Peripheral blood film
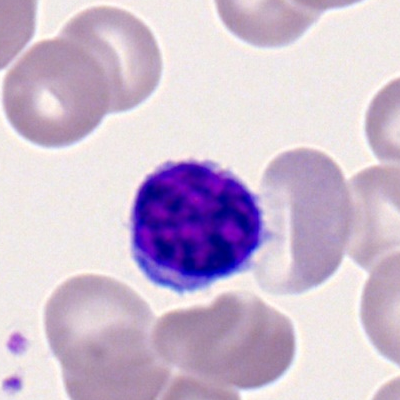Morphology consistent with a typical lymphocyte.